Bone marrow aspirate smear: 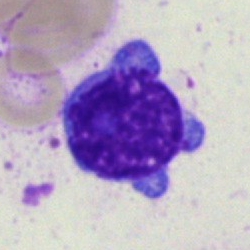 Q: Which cell type is shown here?
A: Lymphocyte.